Bone marrow aspirate smear:
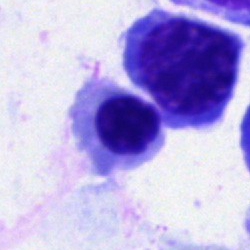
Showing a normoblast.